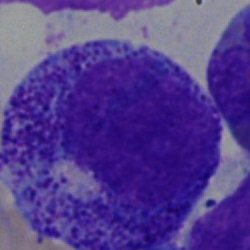

Cell type — promyelocyte.